Peripheral blood smear
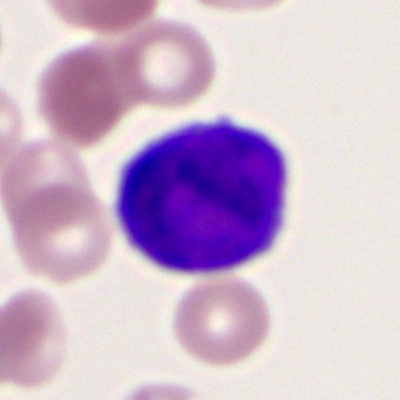 Q: What cell is this?
A: Myeloblast.